Bone marrow aspirate smear
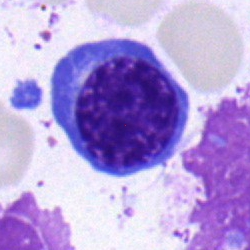

Morphology → nucleated red blood cell.